Bone marrow smear; brightfield microscopy, 40× oil immersion
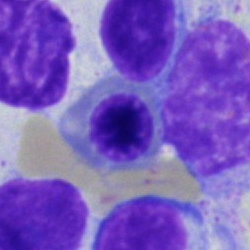 Classification = erythroblast.